Bone marrow smear · field centered on one cell
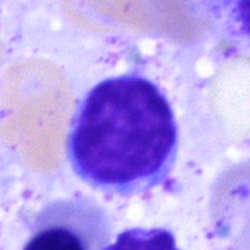 Morphology consistent with a lymphocyte.